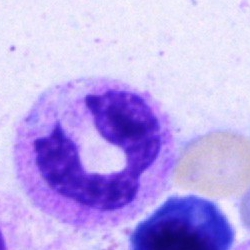Impression → neutrophil (segmented).